Bone marrow smear. Pappenheim-stained
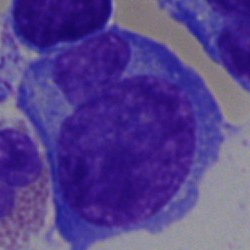

Q: What is shown here?
A: A plasma cell.